Bone marrow smear · cropped around one cell · 250×250 px — 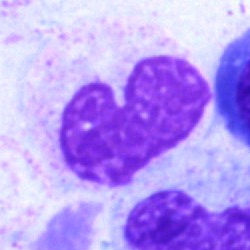 Classification = metamyelocyte.